Bone marrow aspirate smear:
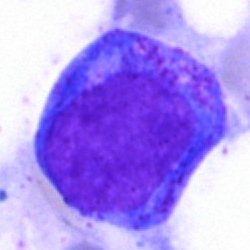

{"cell_type": "progranulocyte", "lineage": "myeloid"}